Peripheral blood smear: 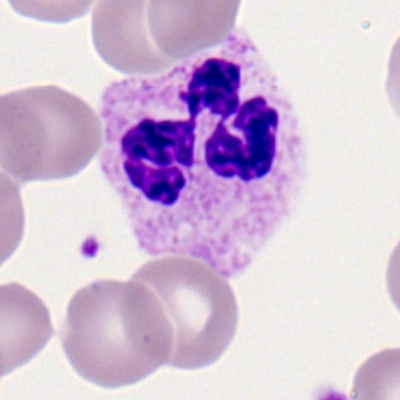Morphological class: segmented neutrophil.